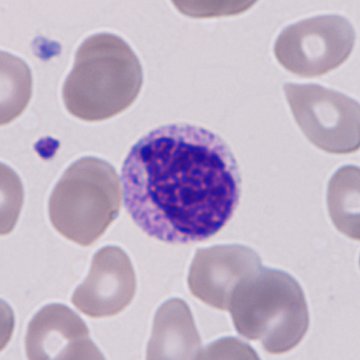 Image: Peripheral blood smear.

Cell at the center identified as an immature granulocyte (promyelocyte, myelocyte or metamyelocyte).